Bone marrow aspirate smear:
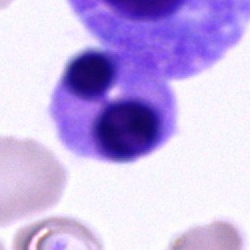

Specimen: bone marrow smear.
Classification: unidentifiable cell.